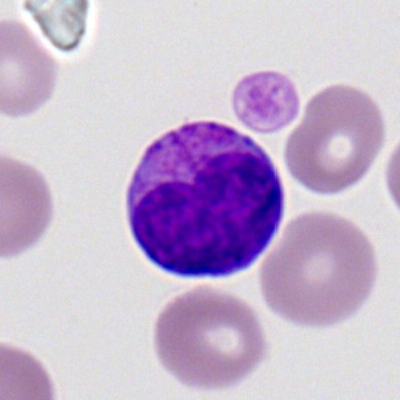Cell type — myeloid blast.